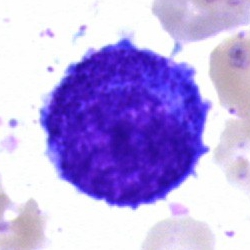 The classification is promyelocyte.